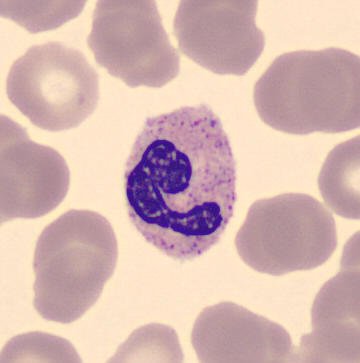
Peripheral blood film; image size 360×363. A band neutrophil.